Bone marrow smear: 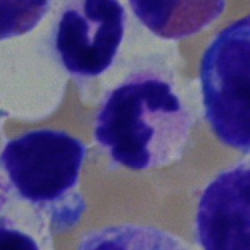A neutrophil (segmented).